Cell of interest centered in the field. Peripheral blood film: 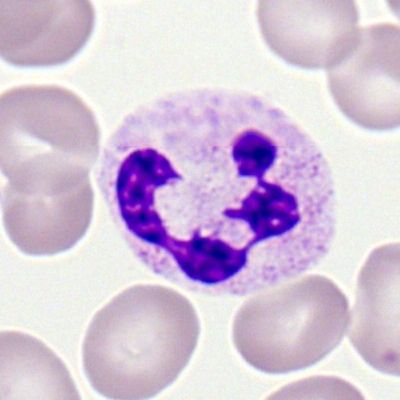

Neutrophil (segmented).